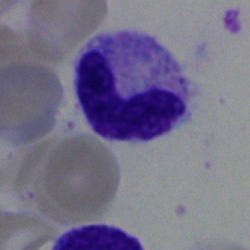
A band neutrophil on a bone marrow smear.